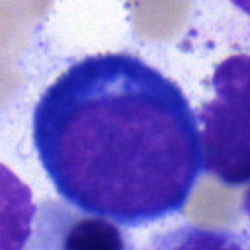
Q: What is the morphological classification of this cell?
A: A proerythroblast.